Bone marrow aspirate smear:
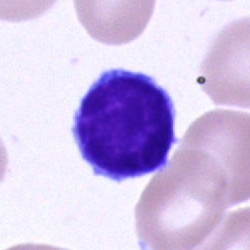 This is a lymphocyte.